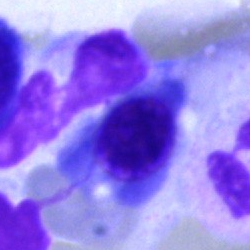Cell type = nucleated red blood cell.